Bone marrow smear; cropped around one cell — 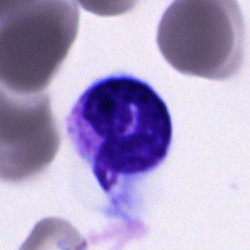
Cell = neutrophil (segmented).